Bone marrow smear: 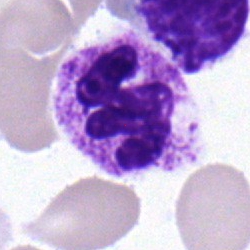 Q: What type of cell is this?
A: This is a polymorphonuclear neutrophil.